Romanowsky-type stain · peripheral blood film — 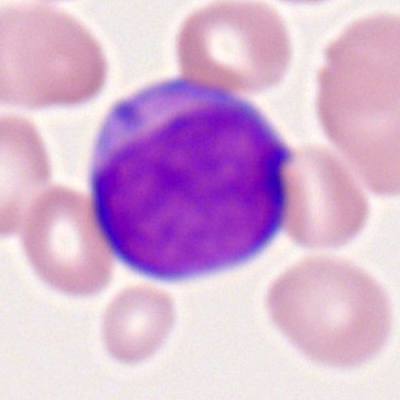
Showing a myeloblast.